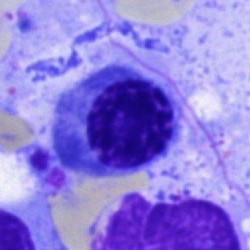 Classification = nucleated red cell.